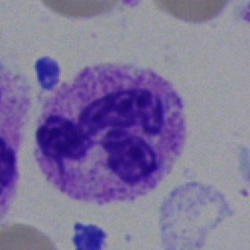 A neutrophil (segmented).